Bone marrow smear: 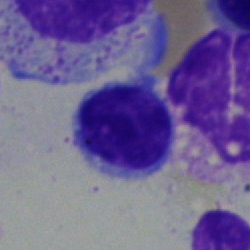Specimen: bone marrow aspirate smear.
Classification: lymphocyte.
Lineage: lymphoid.